Bone marrow aspirate smear; Pappenheim-stained
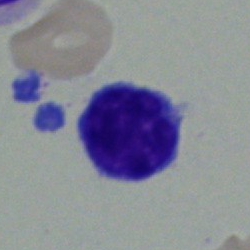Impression — lymphocyte.